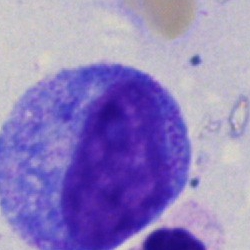 Q: What cell is this?
A: Promyelocyte.